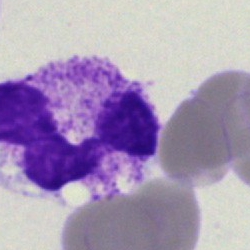The morphological class is polymorphonuclear neutrophil.